Bone marrow aspirate smear · May-Grünwald-Giemsa stain · 250 by 250 pixels: 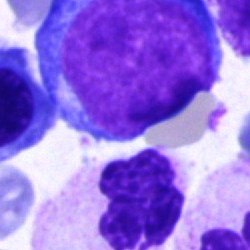 Neutrophil (segmented).